Bone marrow smear · Pappenheim-stained:
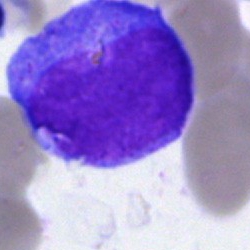

The cell shown is a blast.